Bone marrow aspirate smear: 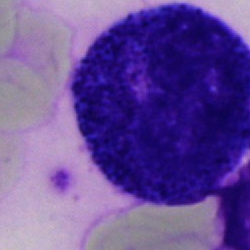

Proerythroblast.